Bone marrow aspirate smear · 250×250 px · brightfield, 40× oil-immersion objective:
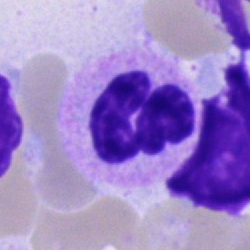
Q: Which cell type is shown here?
A: Polymorphonuclear neutrophil.